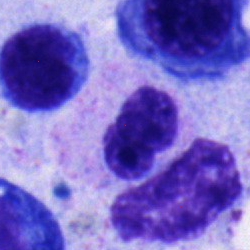
The cell shown is a band-form neutrophil.